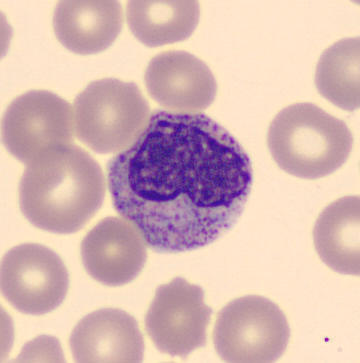
Morphology — metamyelocyte.